Bone marrow smear
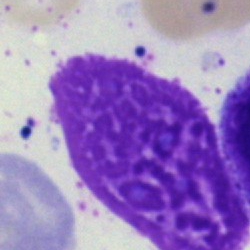 Specimen: bone marrow aspirate smear.
Cell: artifact.